Bone marrow aspirate smear
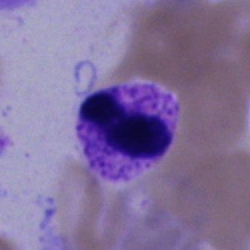 The cell shown is an artifact.